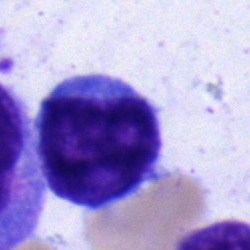Impression — blast.